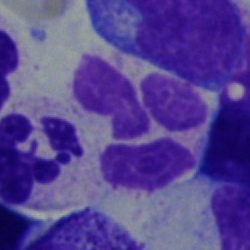
Morphology consistent with a polymorphonuclear neutrophil.